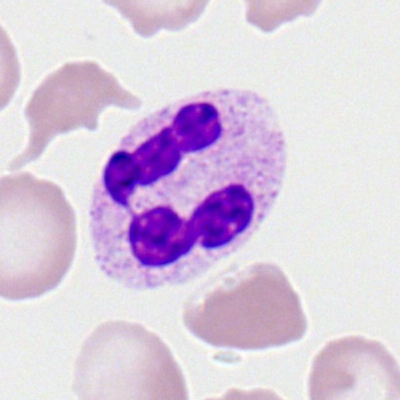Morphology consistent with a neutrophil (segmented).